Bone marrow smear:
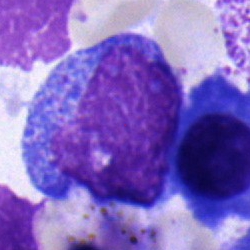Blast cell.